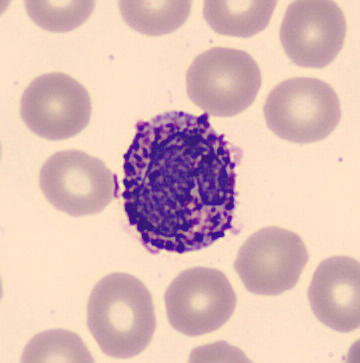
Image: Imaged on a CellaVision DM96 analyser. Peripheral blood smear.
Q: What is the morphological classification of this cell?
A: A basophilic granulocyte.